May-Grünwald-Giemsa/Pappenheim stain · bone marrow smear — 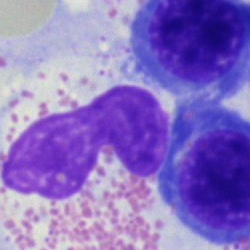

The morphological class is eosinophilic granulocyte.